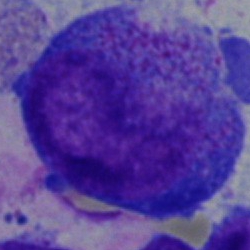 Impression → promyelocyte.